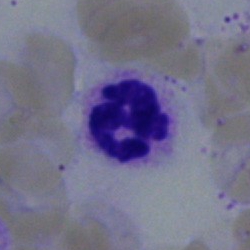

Cell type — segmented neutrophil.